40× objective, oil immersion. Bone marrow aspirate smear. Image size 250×250.
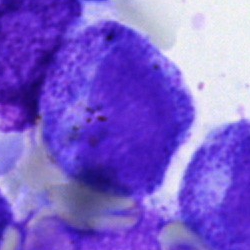 {"cell_type": "promyelocyte"}